Field centered on one cell; bone marrow smear; May-Grünwald-Giemsa/Pappenheim stain:
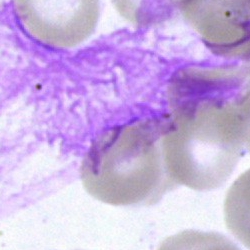 The cell is artefact.